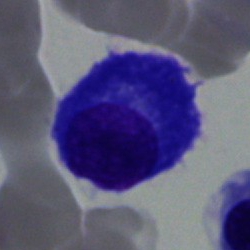 Morphological class: plasma cell.